Bone marrow smear: 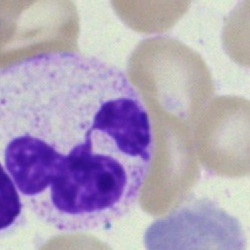Cell type: polymorphonuclear neutrophil.